250×250; bone marrow smear
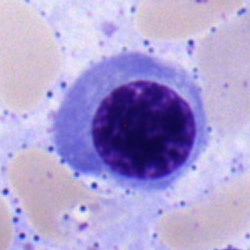
Impression → erythroblast.